Image size 250×250. Bone marrow smear:
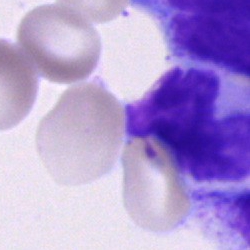 Q: Identify the cell.
A: This is an unidentifiable cell.